Bone marrow aspirate smear.
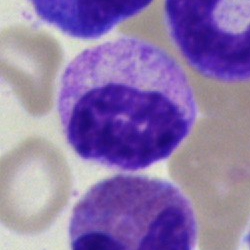

Cell = neutrophil (segmented).